250×250 · bone marrow aspirate smear — 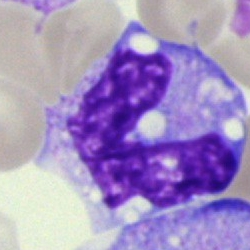 Q: What cell is this?
A: This is a monocyte.